40× oil immersion. Bone marrow smear — 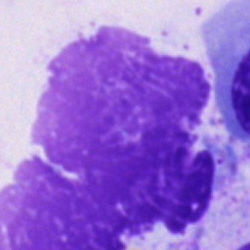
The cell shown is an artifact.